Bone marrow aspirate smear: 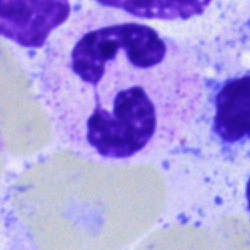

A segmented neutrophil.